Single-cell crop · image size 250×250 · bone marrow smear
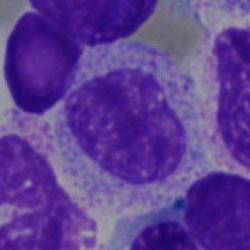

Showing a metamyelocyte.